Bone marrow aspirate smear: 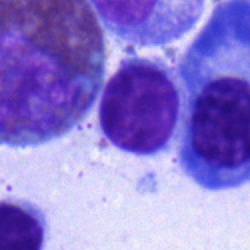
Cell = lymphocyte.